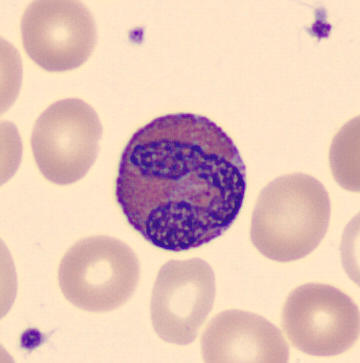Preparation: Peripheral blood film.

Morphology — eosinophilic granulocyte.